Bone marrow aspirate smear: 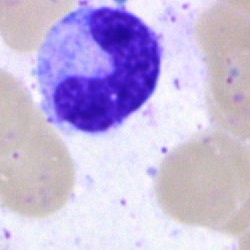

Cell = band neutrophil.